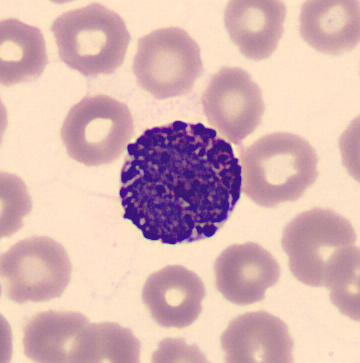 The cell is basophil.